Bone marrow smear. 250×250 — 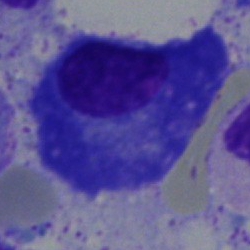 Specimen: bone marrow aspirate smear.
Cell: plasmacyte.